Bone marrow smear — 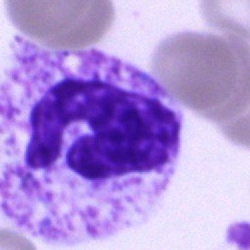 Morphology consistent with a neutrophil (segmented).